Bone marrow aspirate smear — 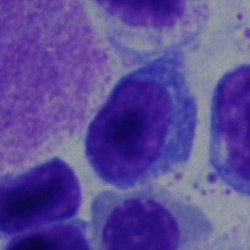A lymphocyte.